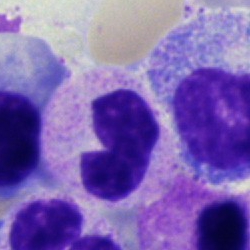

Morphological class: band-form neutrophil.